Bone marrow smear.
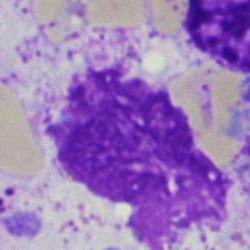
Cell type: artifact.